Cell of interest centered in the field · bone marrow aspirate smear — 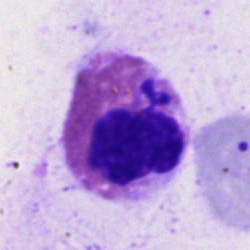Showing an eosinophilic granulocyte.